Peripheral blood smear — 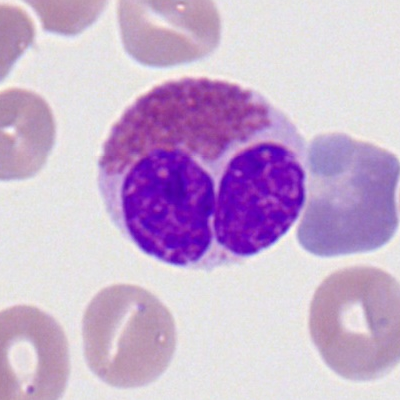 Specimen: peripheral blood smear.
Morphological class: eosinophil.
Lineage: myeloid.